400 by 400 pixels; peripheral blood film — 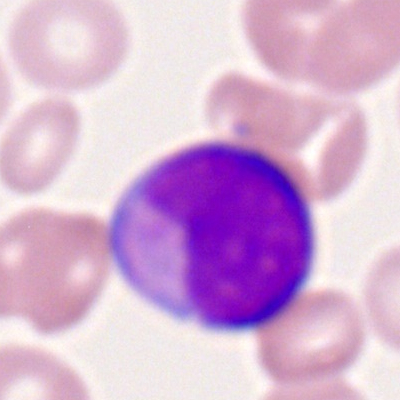{"cell_type": "myeloid blast", "lineage": "myeloid"}